Bone marrow aspirate smear: 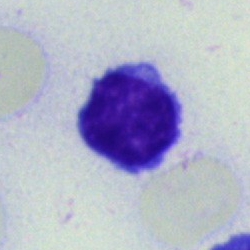

The classification is lymphocyte.